Bone marrow smear.
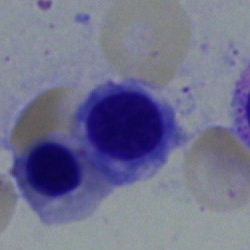

Cell = nucleated red blood cell.